Bone marrow aspirate smear · cropped around one cell — 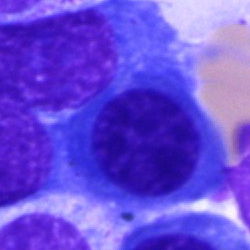Cell type = erythroblast.